Bone marrow smear. May-Grünwald-Giemsa stain:
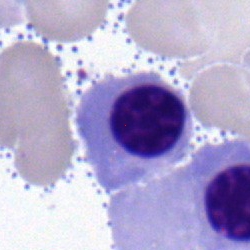
Morphology consistent with a nucleated red blood cell.